Bone marrow smear; cell of interest centered in the field
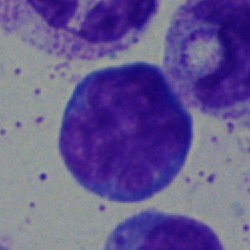
Q: Identify the cell.
A: Blast cell.